Romanowsky-type stain. Peripheral blood smear. 100× oil immersion, 14.14 px/µm
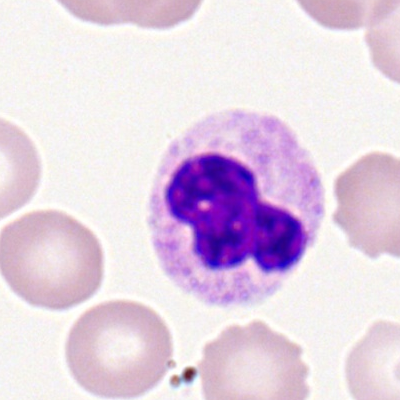
Specimen: peripheral blood film.
Cell type: neutrophil (segmented).
Lineage: myeloid.